Peripheral blood smear.
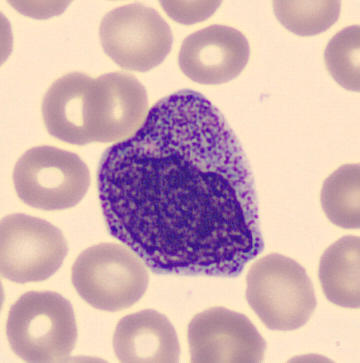

Morphological class = progranulocyte.